Bone marrow aspirate smear.
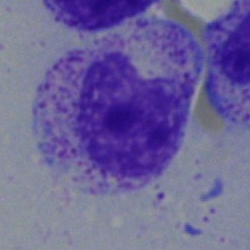

Impression — myelocyte.